Cropped around one cell · Pappenheim-stained · bone marrow aspirate smear.
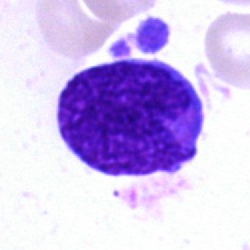

Blast cell.